Bone marrow smear
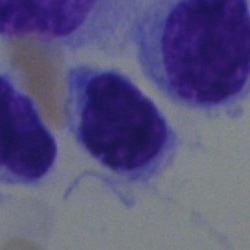 {"cell_type": "lymphocyte"}